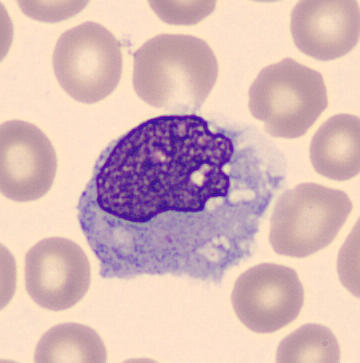
Cell of interest centered in the field.
Specimen: peripheral blood film.
Cell type: monocyte.